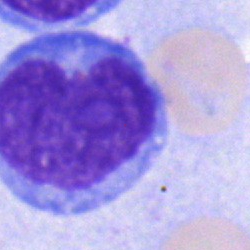Impression → blast.